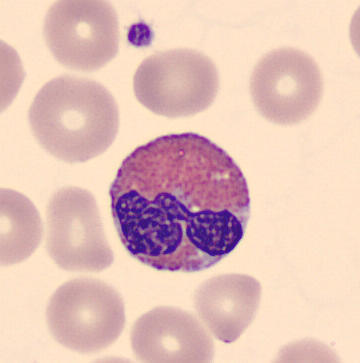

Acquisition: May-Grünwald-Giemsa-stained. Field centered on one cell. Peripheral blood film. Q: What is shown here?
A: Eosinophilic granulocyte.